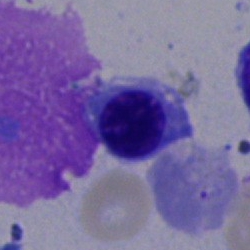Morphological class = nucleated red blood cell.